Bone marrow smear:
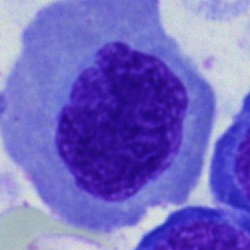

Morphology consistent with a nucleated red blood cell.